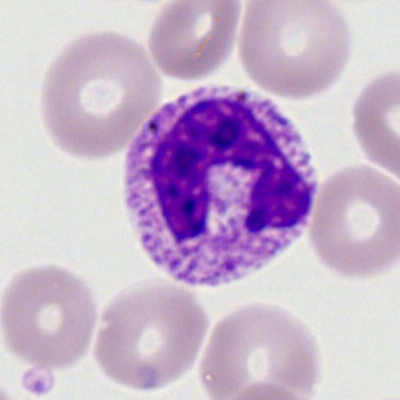
{"cell_type": "segmented neutrophil"}